Bone marrow smear: 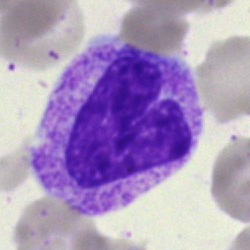 Q: What is shown here?
A: A stab cell.